Single-cell crop · brightfield microscopy, 40× oil immersion · bone marrow aspirate smear: 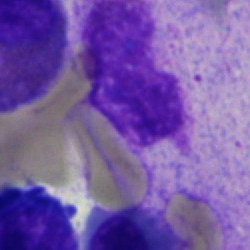 Morphological class — artefact.